Brightfield microscopy, 40× oil immersion. 250×250. Bone marrow smear.
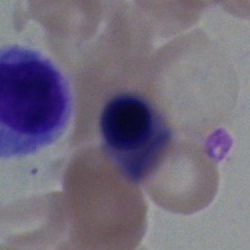 Nucleated red blood cell.